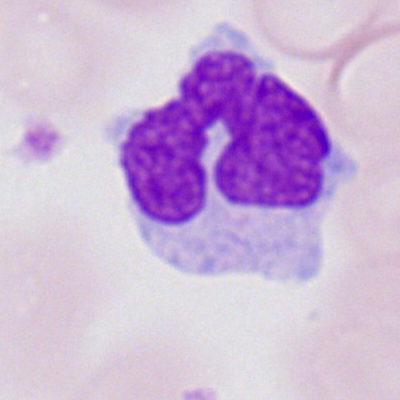
A monocyte on a peripheral blood smear.